Bone marrow smear. 40× objective, oil immersion. Pappenheim-stained
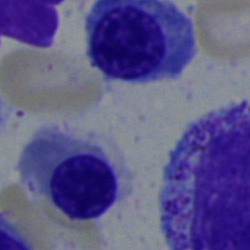 Classification: nucleated red cell.